40× oil immersion. Bone marrow aspirate smear
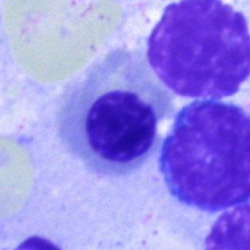

Q: What type of cell is this?
A: An erythroblast.